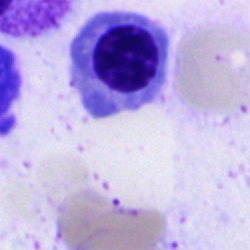 Cell type — normoblast.